250×250 px; bone marrow smear — 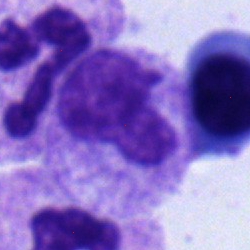Classification = band neutrophil.